Bone marrow aspirate smear
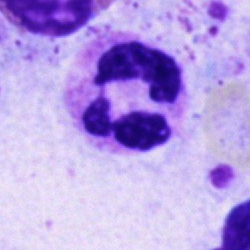

Showing a polymorphonuclear neutrophil.